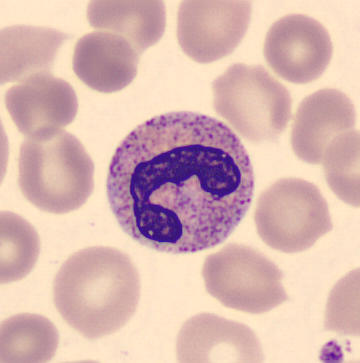
Q: What is the morphological classification of this cell?
A: This is a band neutrophil.